Bone marrow aspirate smear; cropped around one cell
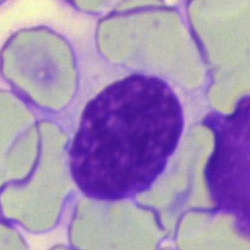
Impression → artifact.